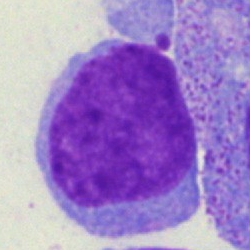 Specimen: bone marrow aspirate smear.
Morphological class: blast cell.